Bone marrow smear.
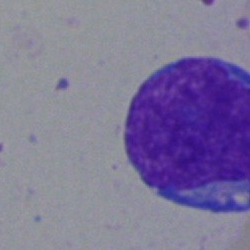

Morphological class = blast.